40× oil immersion · bone marrow aspirate smear — 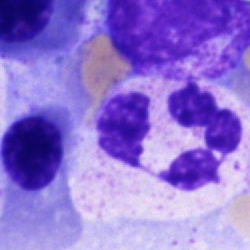 Neutrophil (segmented).